Bone marrow smear:
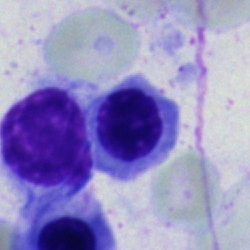 This is a nucleated red cell.